Pappenheim-stained; bone marrow aspirate smear
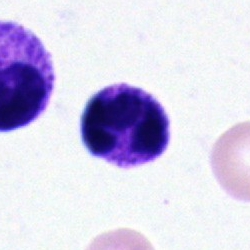The cell is segmented neutrophil.